Field centered on one cell · bone marrow aspirate smear: 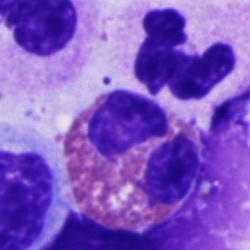Q: What type of cell is this?
A: This is an eosinophil.